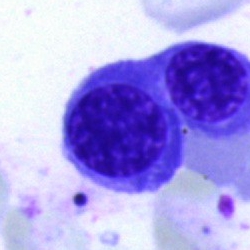

This is a nucleated red cell.